Cell of interest centered in the field; bone marrow smear
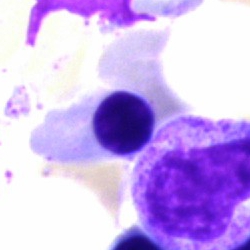

Specimen: bone marrow aspirate smear.
Classification: normoblast.
Lineage: erythroid.